Pappenheim-stained · 250 by 250 pixels · bone marrow aspirate smear:
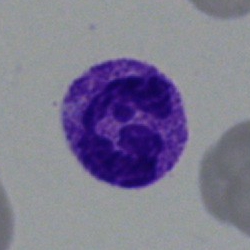Morphological class = polymorphonuclear neutrophil.